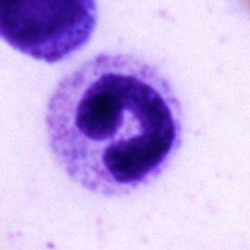
A neutrophil (band) on a bone marrow smear.